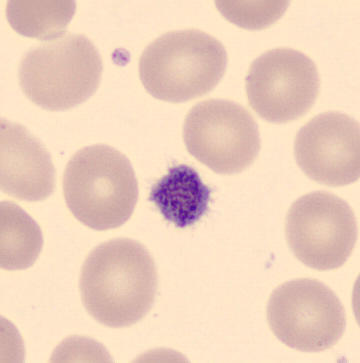From a peripheral blood smear: a platelet.